Bone marrow aspirate smear: 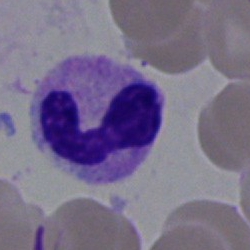Cell type — neutrophil (segmented).